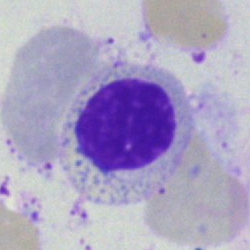
Specimen: bone marrow smear.
Cell: normoblast.